Bone marrow smear
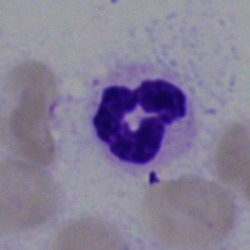Cell at the center identified as a polymorphonuclear neutrophil.